Bone marrow smear; 40× objective, oil immersion:
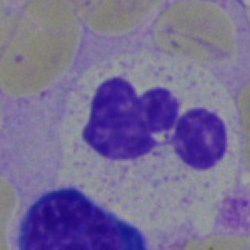Q: What is the morphological classification of this cell?
A: This is a neutrophil (segmented).